Bone marrow smear · 250 by 250 pixels
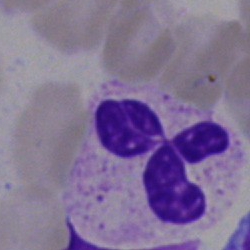

The cell shown is a polymorphonuclear neutrophil.